40× oil immersion · bone marrow aspirate smear
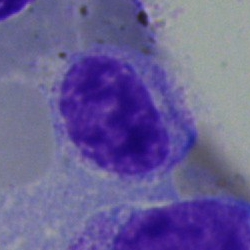 Morphology consistent with a lymphocyte.